Bone marrow smear.
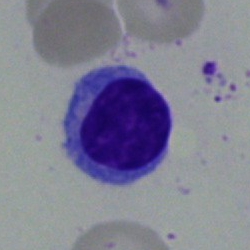

Specimen: bone marrow smear.
Morphological class: lymphocyte.
Lineage: lymphoid.